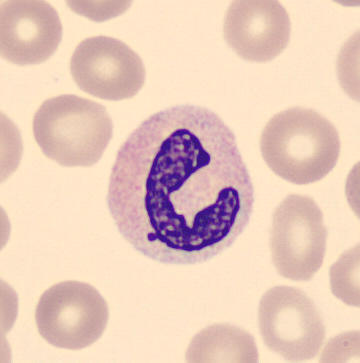 Classification: band neutrophil.